Bone marrow smear
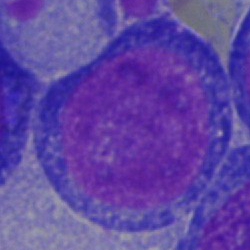
Q: Identify the cell.
A: Blast.